Peripheral blood film
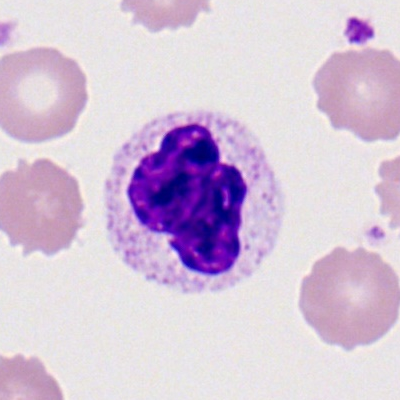The cell shown is a segmented neutrophil.